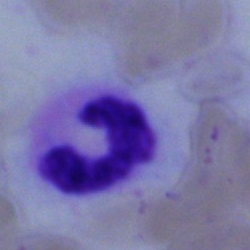

Cell: neutrophil (band).